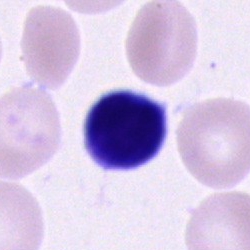

Specimen: bone marrow aspirate smear.
Cell: lymphocyte.
Lineage: lymphoid.